Bone marrow smear.
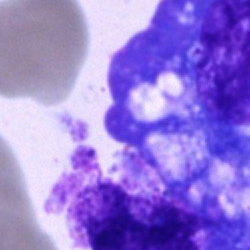Showing a plasmacyte.